Peripheral blood smear — 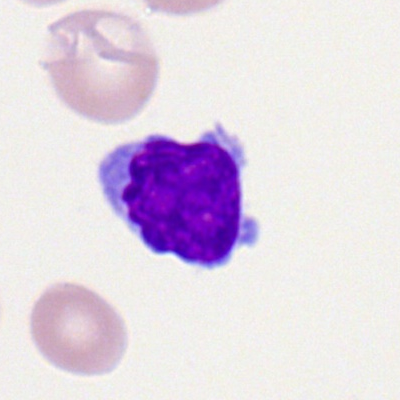

Q: What cell is this?
A: This is a typical lymphocyte.